Pappenheim-stained. Bone marrow aspirate smear:
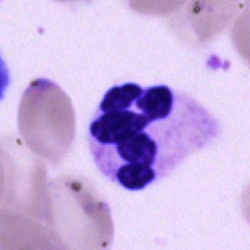
Cell type: polymorphonuclear neutrophil.